Cell of interest centered in the field; May-Grünwald-Giemsa stain; bone marrow aspirate smear — 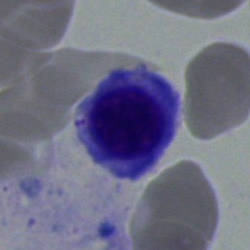
Classification = nucleated red cell.